Bone marrow smear; brightfield, 40× oil-immersion objective
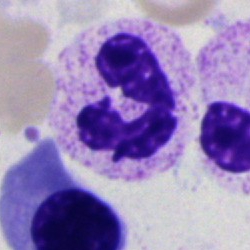 A polymorphonuclear neutrophil.